40× objective, oil immersion. Bone marrow smear. Cropped around one cell.
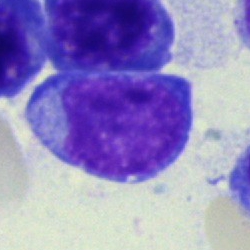Cell: lymphocyte.